Bone marrow aspirate smear — 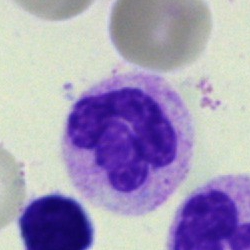

Impression → neutrophil (segmented).